Bone marrow smear. Single-cell crop.
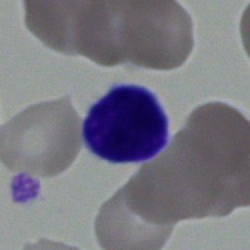 Impression → lymphocyte.